Romanowsky stain · peripheral blood film — 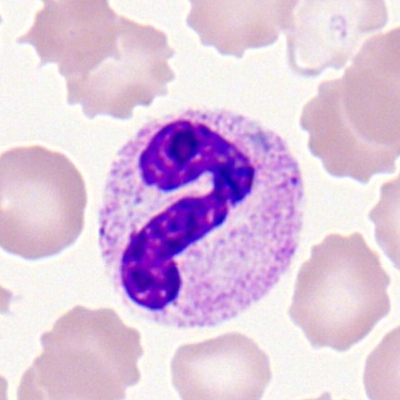 Cell = polymorphonuclear neutrophil.